Bone marrow aspirate smear.
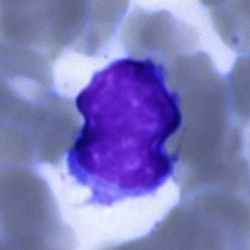
The classification is lymphocyte.